Romanowsky-stained. Peripheral blood smear. 100× oil immersion: 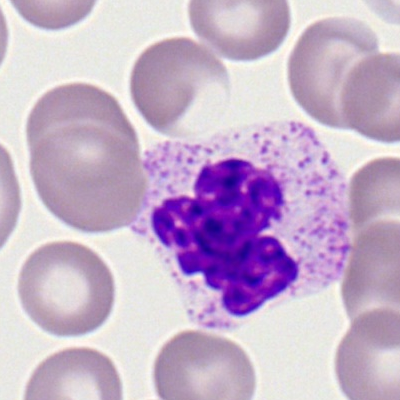Classification = segmented neutrophil.